40× oil immersion · bone marrow aspirate smear · 250 by 250 pixels
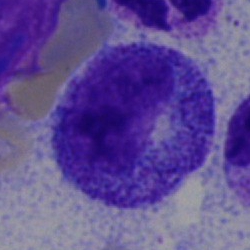

Impression — progranulocyte.